Bone marrow aspirate smear — 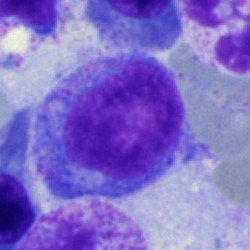 Specimen: bone marrow smear.
Cell: promyelocyte.
Lineage: myeloid.